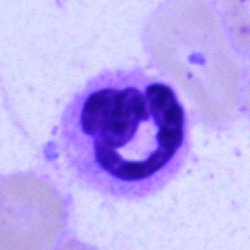 A neutrophil (segmented) on a bone marrow smear.